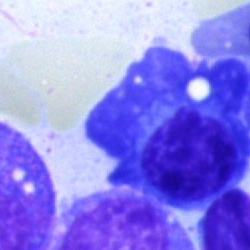 The cell shown is a plasmacyte.